Field centered on one cell. Bone marrow smear. 40× objective, oil immersion
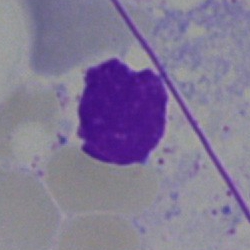

Artifact.